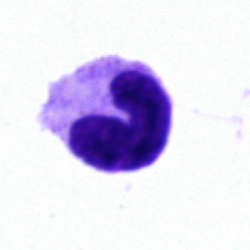 Bone marrow aspirate smear, cell at the center — band-form neutrophil.